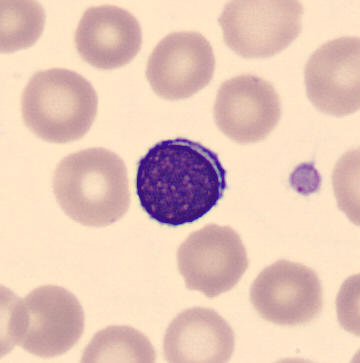 Cell type: lymphocyte. Preparation: Single-cell crop. Peripheral blood smear.